Brightfield, 100× oil-immersion objective · peripheral blood film · field centered on one cell
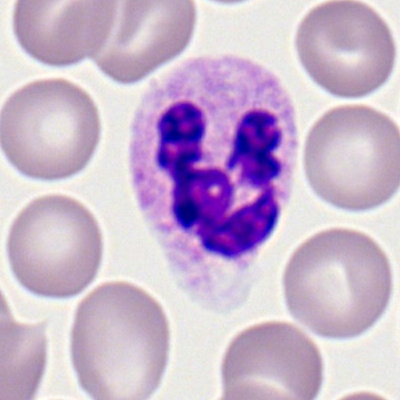Specimen: peripheral blood smear.
Cell: polymorphonuclear neutrophil.
Lineage: myeloid.